Bone marrow aspirate smear — 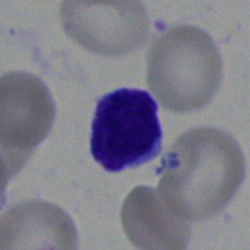 Specimen: bone marrow aspirate smear.
Classification: lymphocyte.
Lineage: lymphoid.